Bone marrow aspirate smear:
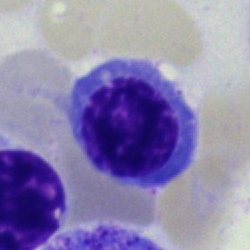

Q: What type of cell is this?
A: This is a nucleated red blood cell.